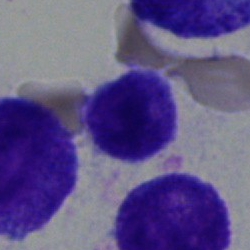 This is a lymphocyte.